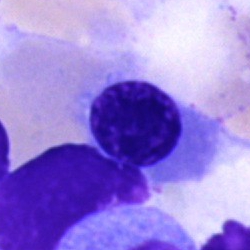Bone marrow smear showing a nucleated red cell.